Bone marrow aspirate smear
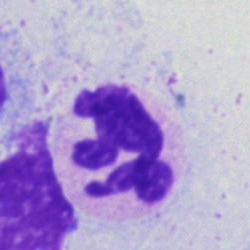The cell is polymorphonuclear neutrophil.